40× oil immersion. May-Grünwald-Giemsa/Pappenheim stain. Bone marrow aspirate smear: 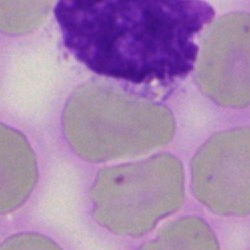 Q: What is shown here?
A: An artifact.